250×250; bone marrow aspirate smear:
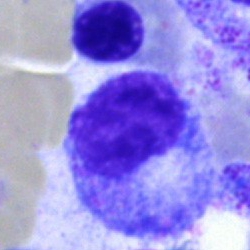The morphological class is progranulocyte.